Bone marrow smear: 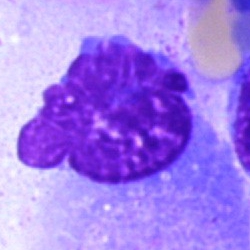 Q: What is shown here?
A: Artefact.